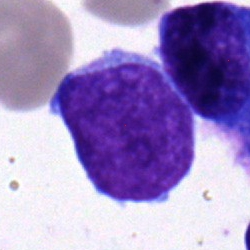 Cell type = blast.